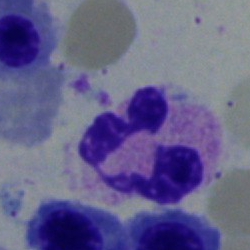Cell — polymorphonuclear neutrophil.